Bone marrow smear:
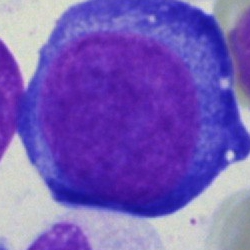Cell at the center identified as a proerythroblast.